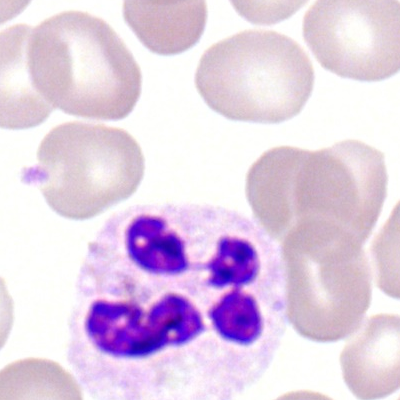 Showing a polymorphonuclear neutrophil.